40× oil immersion. Pappenheim-stained. Bone marrow smear — 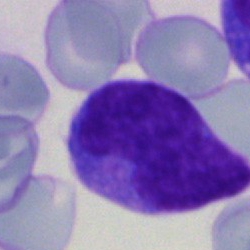Cell at the center identified as a blast.